Bone marrow smear: 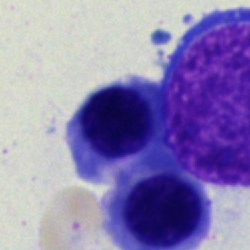 The classification is normoblast.